Bone marrow smear:
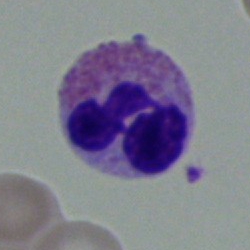
An eosinophil.